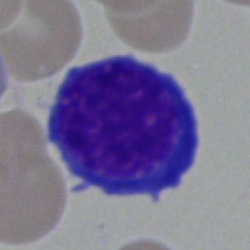
{"cell_type": "pronormoblast", "lineage": "erythroid"}